Bone marrow aspirate smear.
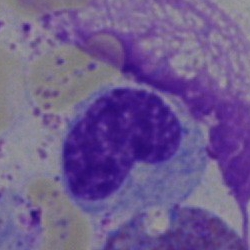
Morphological class = band neutrophil.